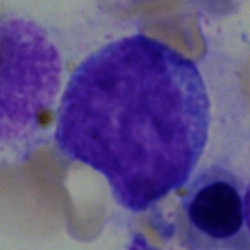

Morphology consistent with a blast cell.